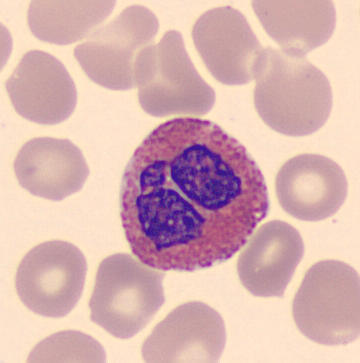Specimen: peripheral blood smear.
Cell: eosinophilic granulocyte.
Lineage: myeloid. Image: Field centered on one cell; MGG stain.